Bone marrow smear; 250 by 250 pixels:
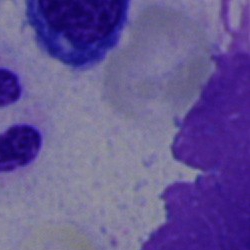

Morphology consistent with an artefact.